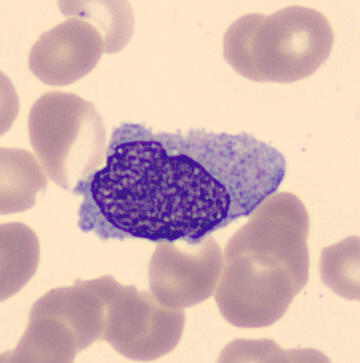 Preparation: Peripheral blood film.

Classification = monocyte.